Bone marrow aspirate smear — 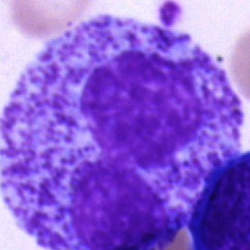 The cell type is progranulocyte.